Peripheral blood film; cell of interest centered in the field; brightfield, 100× oil-immersion objective
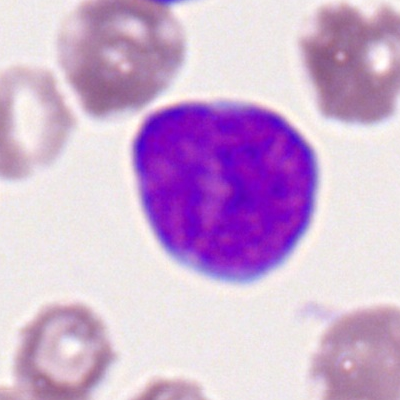

Morphology consistent with a myeloblast.